Bone marrow smear
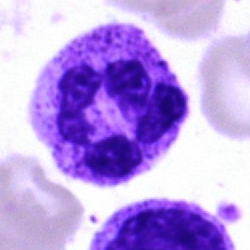

Impression → polymorphonuclear neutrophil.